Peripheral blood film. 100× oil immersion, 14.14 px/µm: 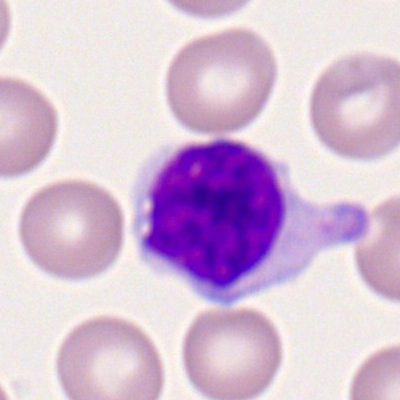The cell shown is a lymphocyte.